Image size 250×250; bone marrow aspirate smear; brightfield microscopy, 40× oil immersion
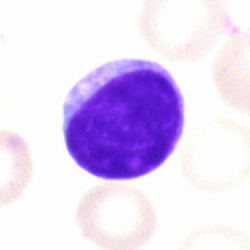
Specimen: bone marrow aspirate smear.
Cell type: lymphocyte.
Lineage: lymphoid.